Bone marrow aspirate smear:
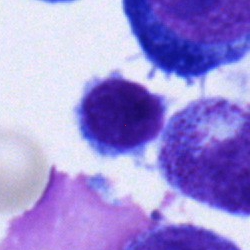
The cell type is lymphocyte.